Bone marrow smear; 250 by 250 pixels:
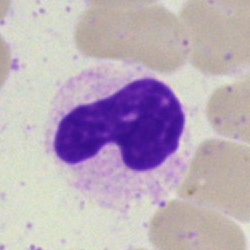Q: What is the morphological classification of this cell?
A: This is a neutrophil (segmented).